Bone marrow smear
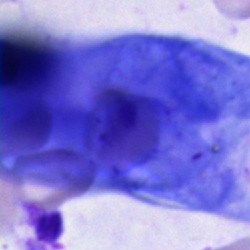 Q: What is shown here?
A: It is an artifact.